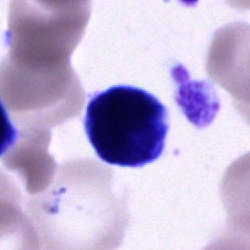 Q: What is the morphological classification of this cell?
A: An unidentifiable cell.